Bone marrow smear · 40× objective, oil immersion:
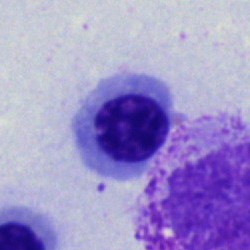

Morphology consistent with an erythroblast.